Bone marrow smear — 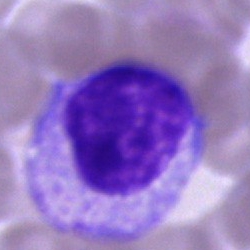 Morphology consistent with an unidentifiable cell.